Peripheral blood smear
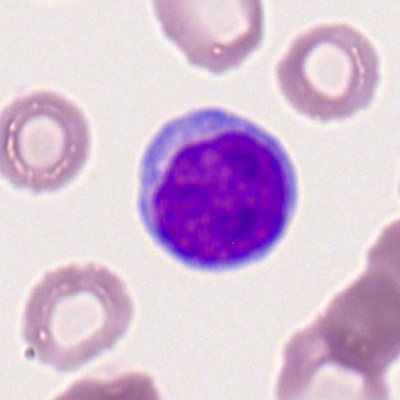 Morphology — typical lymphocyte.